Bone marrow smear. Field centered on one cell
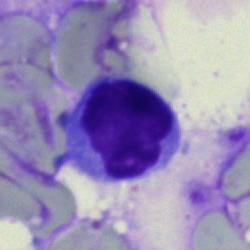Classification = lymphocyte.